Field centered on one cell · Romanowsky-type stain · peripheral blood film.
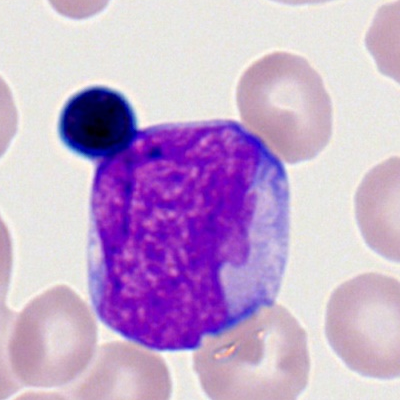A myeloblast.